Bone marrow aspirate smear:
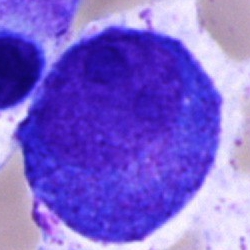

Morphological class — promyelocyte.